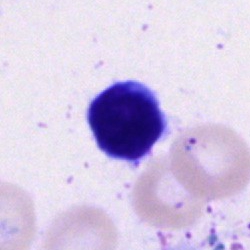
Bone marrow aspirate smear, cell at the center — lymphocyte.